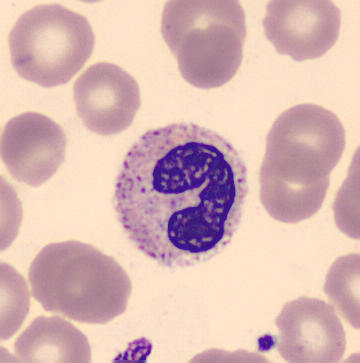Specimen: peripheral blood smear.
Morphological class: band-form neutrophil.
Lineage: myeloid.